Bone marrow smear: 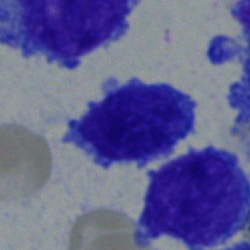Specimen: bone marrow aspirate smear.
Cell type: lymphocyte.